Cell of interest centered in the field · bone marrow smear:
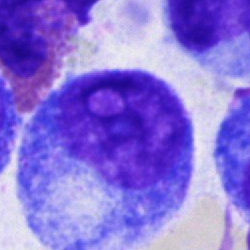

Cell at the center identified as a promyelocyte.